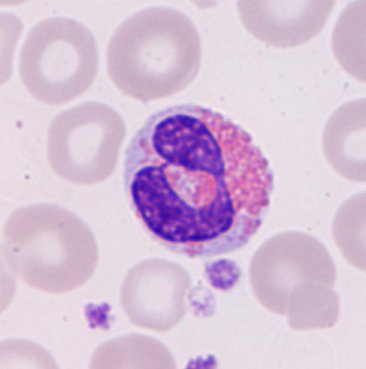 Cell type: eosinophil.
Automated cell imaging (CellaVision DM96) · peripheral blood film.